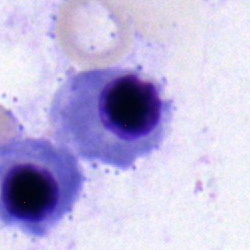 Morphology — nucleated red cell.